Peripheral blood smear. 100× oil immersion. Romanowsky stain: 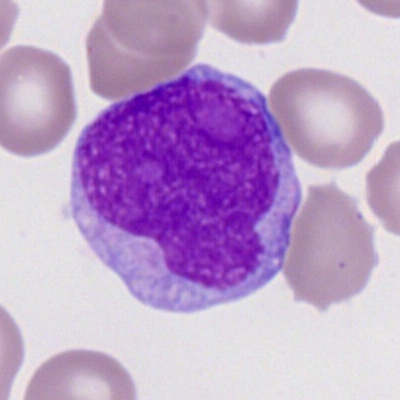Classification — myeloid blast.